Bone marrow smear; cropped around one cell; 250×250.
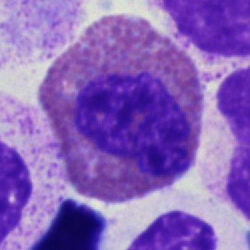

Showing an eosinophilic granulocyte.